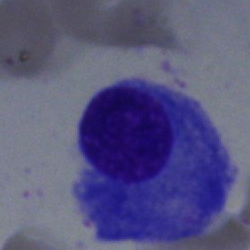 Plasmacyte.